Cell of interest centered in the field; bone marrow smear: 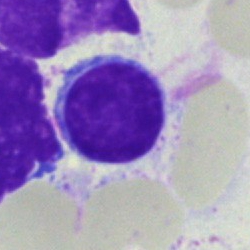

Q: What is shown here?
A: This is a lymphocyte.